May-Grünwald-Giemsa stain; bone marrow aspirate smear:
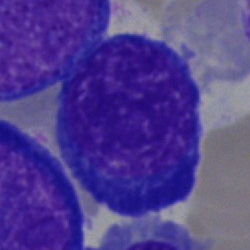 Specimen: bone marrow aspirate smear.
Cell type: normoblast.